Bone marrow smear; May-Grünwald-Giemsa stain
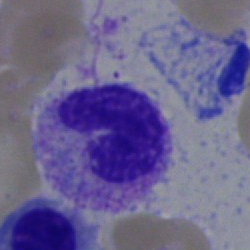

{"cell_type": "stab cell", "lineage": "myeloid"}